Bone marrow aspirate smear; 40× oil immersion:
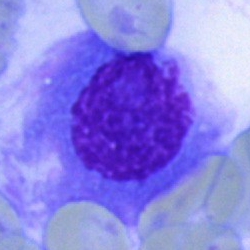

Q: Which cell type is shown here?
A: Plasma cell.